Image size 250×250; bone marrow aspirate smear; 40× objective, oil immersion.
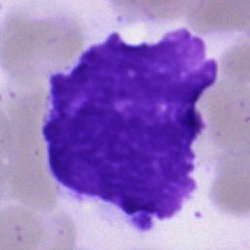
This is an artefact.